Bone marrow aspirate smear
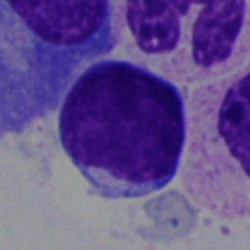 A lymphocyte.